Bone marrow smear.
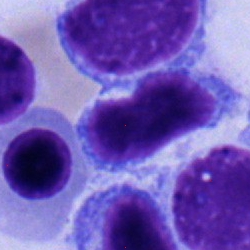
Q: Which cell type is shown here?
A: Lymphocyte.